Bone marrow aspirate smear: 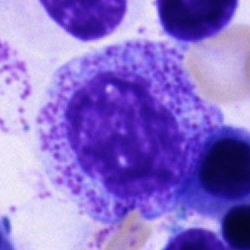

Classification = progranulocyte.